Bone marrow smear:
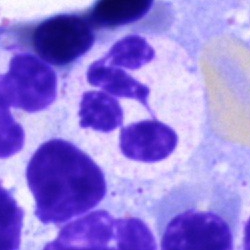A polymorphonuclear neutrophil.